Bone marrow smear. Brightfield microscopy, 40× oil immersion: 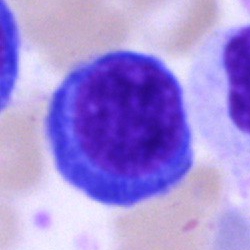

The cell is normoblast.